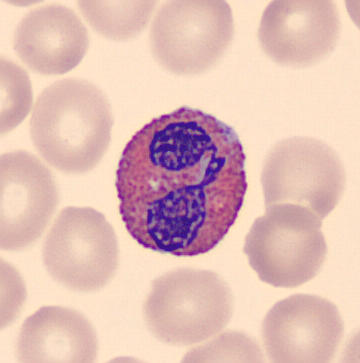

Cell at the center identified as an eosinophil.